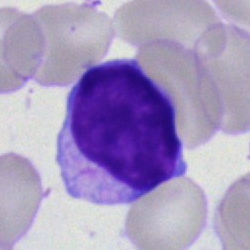Q: Identify the cell.
A: A lymphocyte.